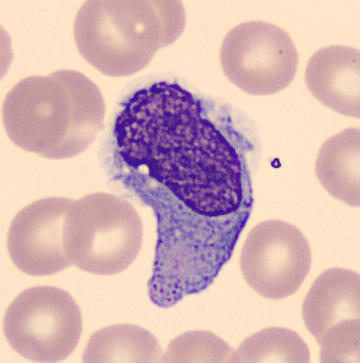Morphological class: monocyte. Peripheral blood smear.